250×250 px; single-cell crop; bone marrow smear: 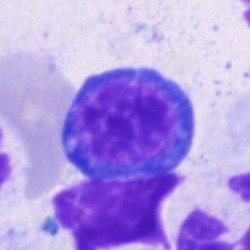Nucleated red cell.